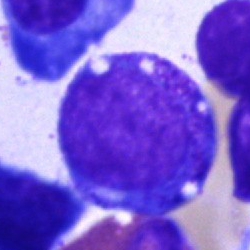

Morphological class: progranulocyte.